Peripheral blood smear: 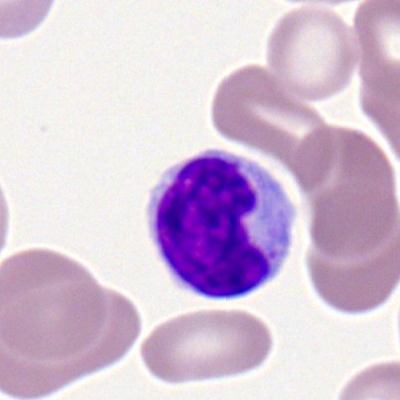Q: What is the morphological classification of this cell?
A: A typical lymphocyte.